Bone marrow smear
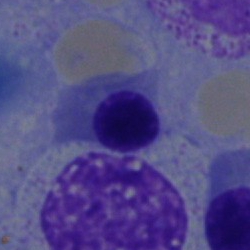
{"cell_type": "normoblast", "lineage": "erythroid"}